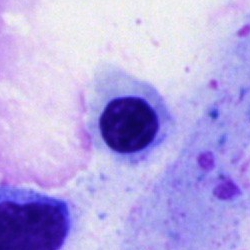 A nucleated red cell on a bone marrow smear.